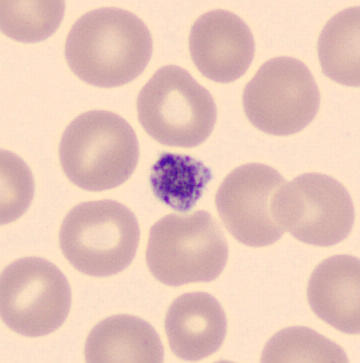
Peripheral blood film · imaged on a CellaVision DM96 analyser. This is a platelet.